Field centered on one cell. Bone marrow smear. Brightfield, 40× oil-immersion objective: 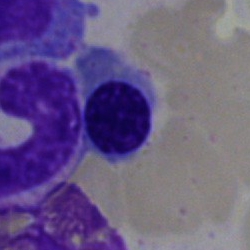
This is an erythroblast.